Peripheral blood smear — 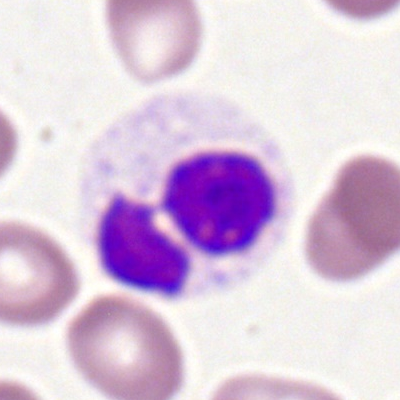Morphology consistent with a polymorphonuclear neutrophil.